Bone marrow smear. Brightfield, 40× oil-immersion objective
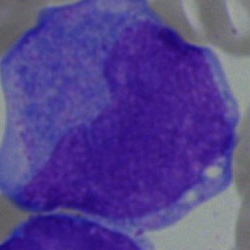

Monocyte.